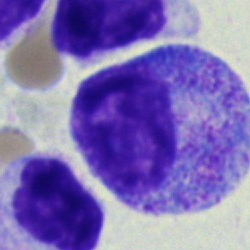Classification — promyelocyte.